Bone marrow aspirate smear: 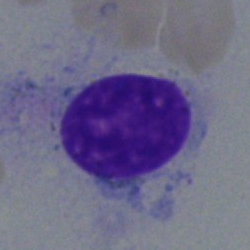

An artefact.